Peripheral blood film. Image size 400×400.
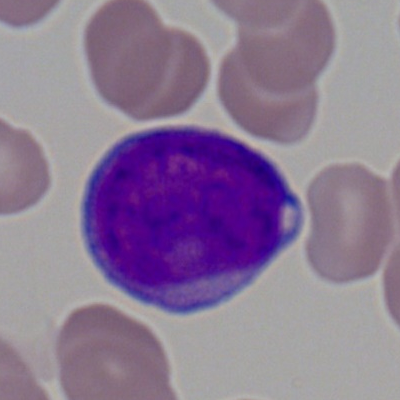
The classification is myeloid blast.